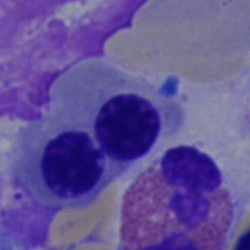Nucleated red blood cell.